Bone marrow smear:
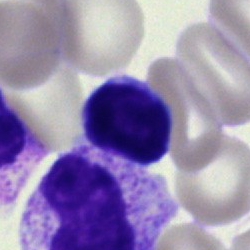Specimen: bone marrow smear.
Classification: lymphocyte.
Lineage: lymphoid.